40× objective, oil immersion. Bone marrow aspirate smear:
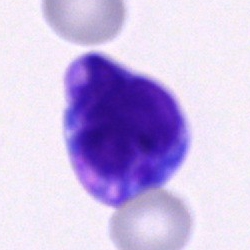 The cell shown is a blast.